May-Grünwald-Giemsa stain; bone marrow aspirate smear: 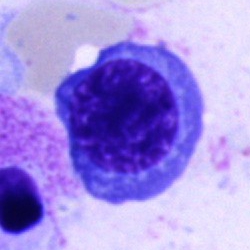

Specimen: bone marrow aspirate smear.
Cell: erythroblast.
Lineage: erythroid.